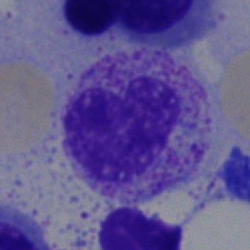
Impression — metamyelocyte.